Bone marrow aspirate smear. Cell of interest centered in the field: 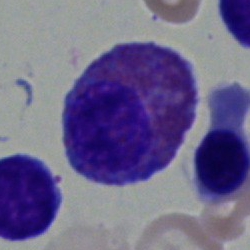

Cell: eosinophilic granulocyte.